Bone marrow smear: 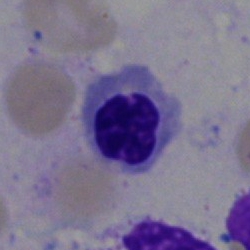
Q: Identify the cell.
A: This is an erythroblast.